Bone marrow aspirate smear.
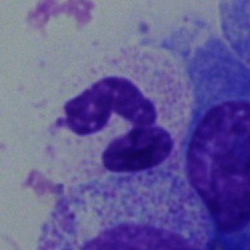 Neutrophil (segmented).